MGG stain; peripheral blood film: 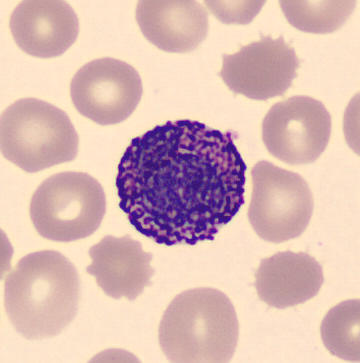 Morphology consistent with a basophilic granulocyte.